250×250 px. Bone marrow smear.
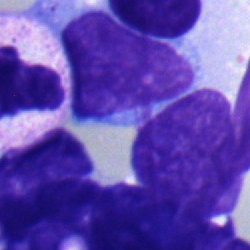

The cell shown is a lymphocyte.